Image size 250×250; bone marrow smear: 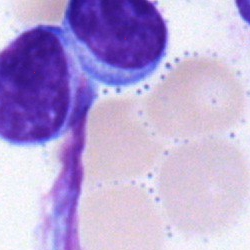 Impression — lymphocyte.